Bone marrow smear:
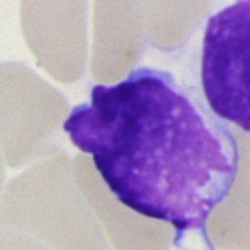 Showing a lymphocyte.